Bone marrow aspirate smear.
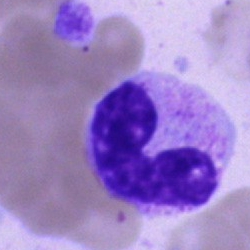
Q: What type of cell is this?
A: A stab cell.